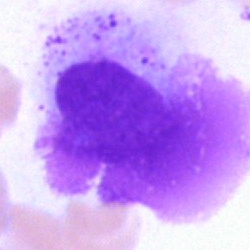
Specimen: bone marrow smear.
Morphological class: artifact.